Field centered on one cell. Bone marrow aspirate smear:
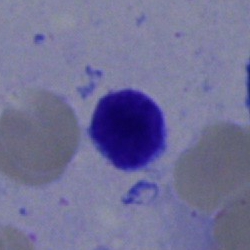
Q: Which cell type is shown here?
A: It is a lymphocyte.